Bone marrow smear
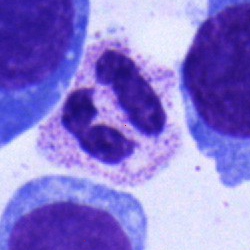

Showing a segmented neutrophil.